Bone marrow aspirate smear — 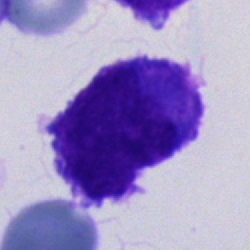Cell: blast.